Pappenheim-stained; bone marrow aspirate smear; 40× objective, oil immersion
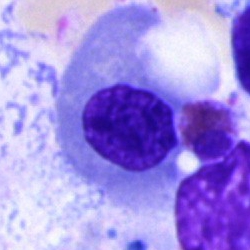
Morphology — nucleated red blood cell.